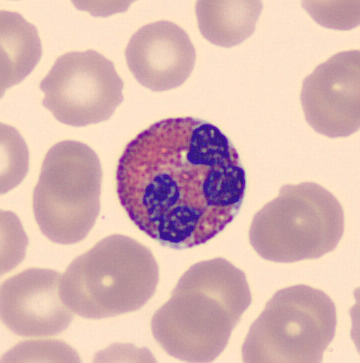

Cell — eosinophilic granulocyte.

Peripheral blood smear; cropped around one cell.